Peripheral blood smear. 400 by 400 pixels. 100× oil immersion, 14.14 px/µm
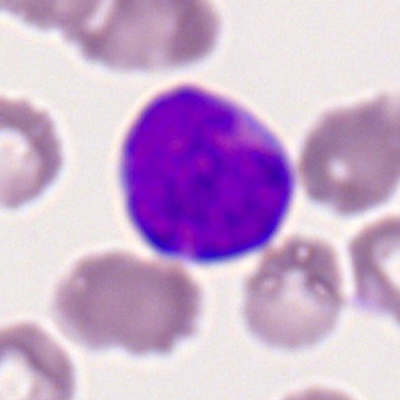Q: What is the morphological classification of this cell?
A: It is a myeloblast.